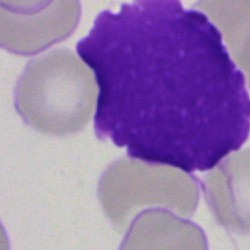
Morphological class: artefact.